Bone marrow aspirate smear · brightfield, 40× oil-immersion objective.
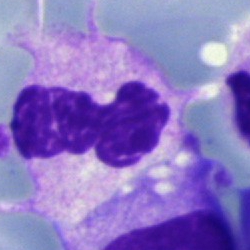Q: Which cell type is shown here?
A: A segmented neutrophil.